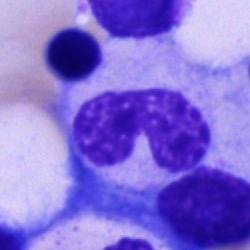

Specimen: bone marrow smear.
Classification: metamyelocyte.
Lineage: myeloid.